Bone marrow aspirate smear — 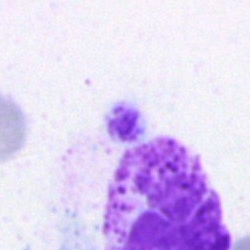

Artifact.